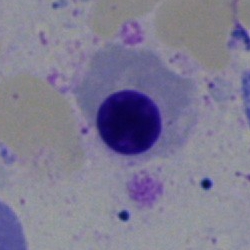

This is a nucleated red blood cell.